Bone marrow aspirate smear — 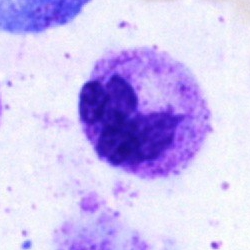
Q: What cell is this?
A: Segmented neutrophil.